40× oil immersion · bone marrow smear · Pappenheim-stained
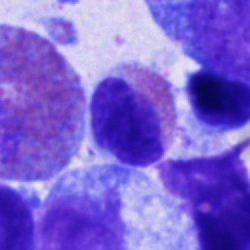

{"cell_type": "eosinophil"}